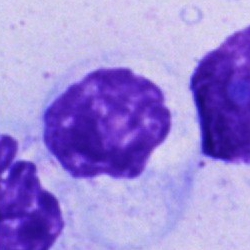

Specimen: bone marrow smear.
Classification: artifact.